Bone marrow aspirate smear
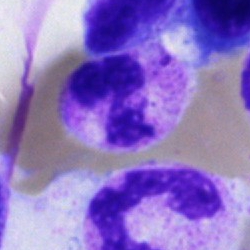Q: What cell is this?
A: Neutrophil (segmented).